Bone marrow smear
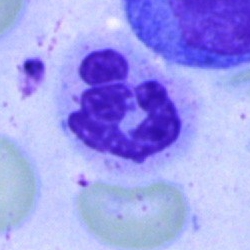The cell shown is a polymorphonuclear neutrophil.